Bone marrow aspirate smear — 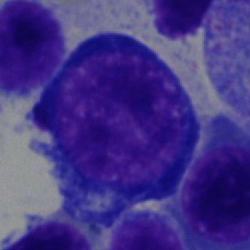
Cell = normoblast.